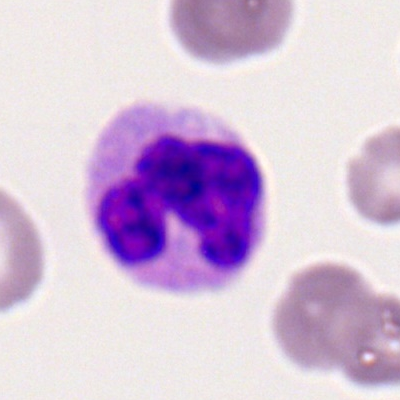This is a segmented neutrophil.